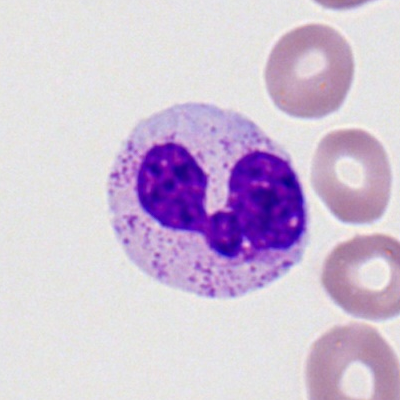
Peripheral blood smear showing a neutrophil (segmented).